Bone marrow smear:
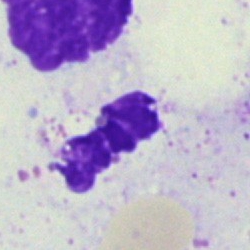
Classification — artefact.